250×250; bone marrow smear; single-cell crop:
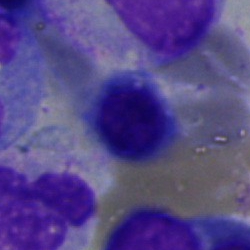The cell shown is a normoblast.